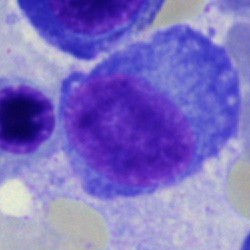

The classification is plasmacyte.